Bone marrow aspirate smear · May-Grünwald-Giemsa/Pappenheim stain:
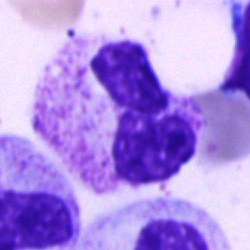
Specimen: bone marrow smear.
Cell type: neutrophil (segmented).